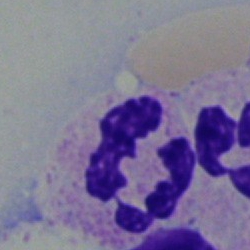Impression — polymorphonuclear neutrophil.